Bone marrow aspirate smear
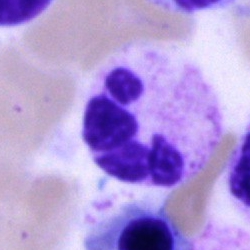
Specimen: bone marrow smear.
Morphological class: segmented neutrophil.
Lineage: myeloid.